Bone marrow aspirate smear. 250×250 px. 40× oil immersion.
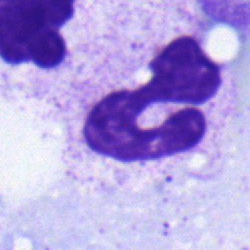

Cell: segmented neutrophil.